Bone marrow aspirate smear.
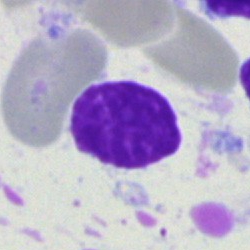
Specimen: bone marrow smear.
Cell: artifact.